Cell of interest centered in the field; brightfield microscopy, 40× oil immersion; bone marrow aspirate smear.
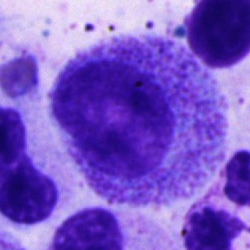Promyelocyte.